Bone marrow aspirate smear: 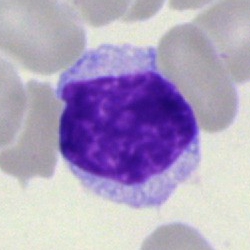 Cell at the center identified as a lymphocyte.